Bone marrow smear — 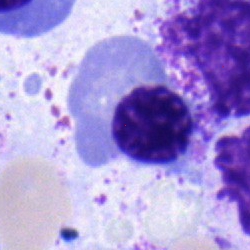 Morphological class — nucleated red blood cell.